Bone marrow smear · 250×250 px: 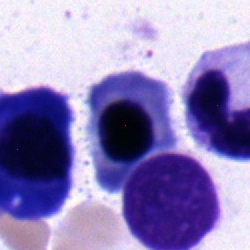
Cell = nucleated red blood cell.